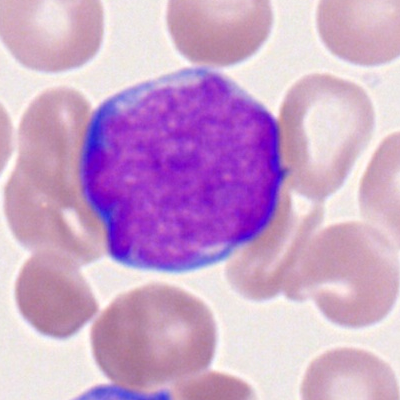
Cell at the center identified as a myeloblast.